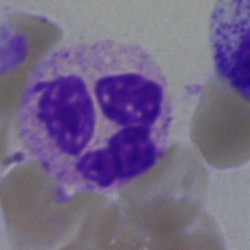
Morphology → neutrophil (segmented).